Peripheral blood smear
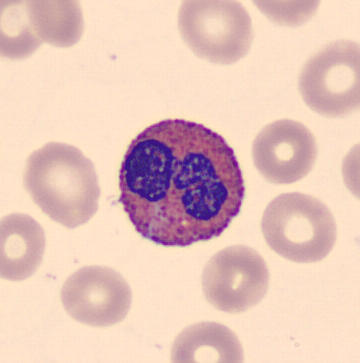Specimen: peripheral blood film.
Cell: eosinophil.